Bone marrow aspirate smear: 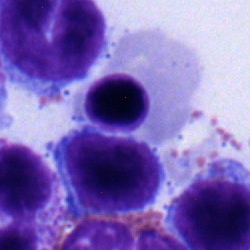 Q: What type of cell is this?
A: This is a nucleated red blood cell.